Peripheral blood film · brightfield, 100× oil-immersion objective · cropped around one cell:
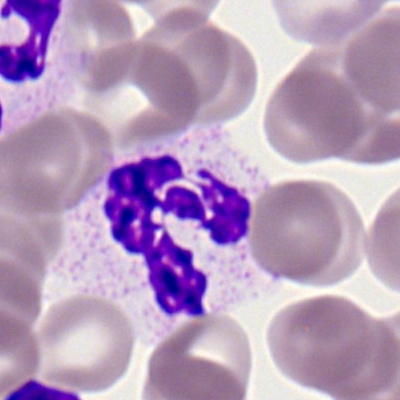 Segmented neutrophil.